Bone marrow aspirate smear:
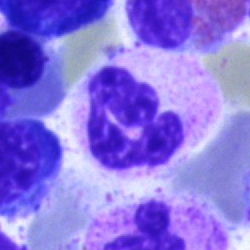The cell type is neutrophil (segmented).